Field centered on one cell · bone marrow aspirate smear:
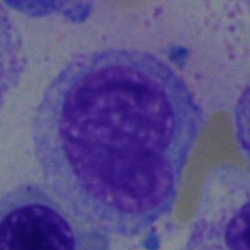Showing a blast cell.